Bone marrow aspirate smear
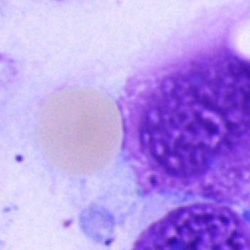The cell shown is an artefact.